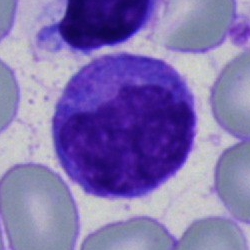 Q: Which cell type is shown here?
A: It is a monocyte.